Bone marrow smear — 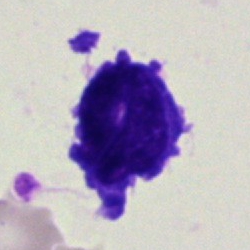

Morphology — blast cell.